Bone marrow smear; cropped around one cell; 250×250.
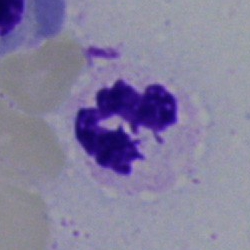
Q: What is shown here?
A: Polymorphonuclear neutrophil.